Bone marrow smear.
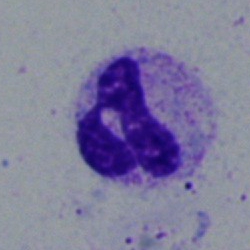
Specimen: bone marrow aspirate smear.
Morphological class: polymorphonuclear neutrophil.